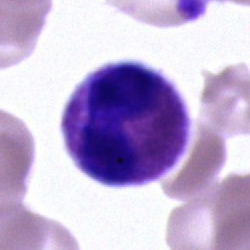

Cell at the center identified as an eosinophilic granulocyte.